Peripheral blood smear:
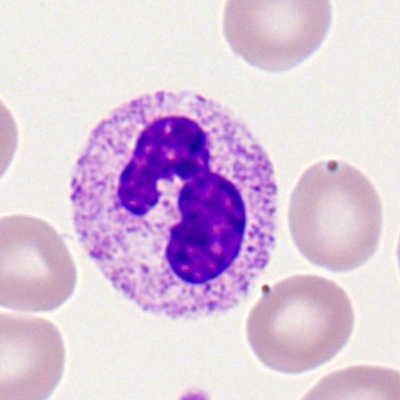
Cell at the center identified as a neutrophil (segmented).